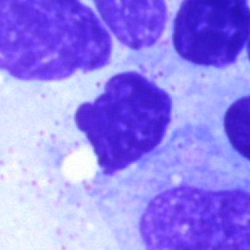 Cell type = artefact.